Bone marrow aspirate smear:
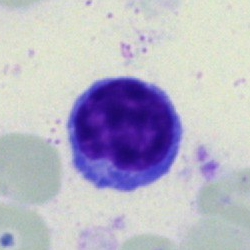 Morphology consistent with a lymphocyte.